Bone marrow smear · 250×250 px · 40× oil immersion — 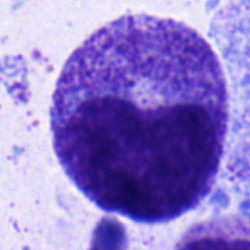 Specimen: bone marrow aspirate smear.
Morphological class: progranulocyte.
Lineage: myeloid.